Bone marrow aspirate smear — 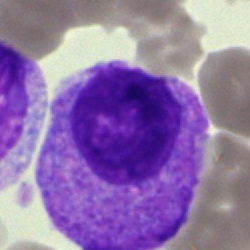 Cell: myelocyte.